Bone marrow smear: 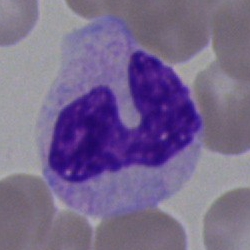 Cell type: neutrophil (segmented).